Peripheral blood smear.
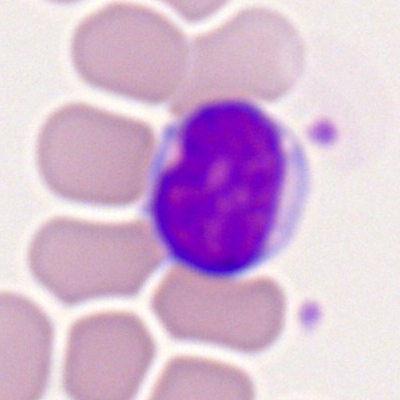Morphology — typical lymphocyte.